Bone marrow smear; MGG-stained; 250×250 px — 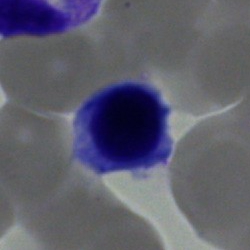

The cell is normoblast.